Bone marrow aspirate smear · May-Grünwald-Giemsa stain: 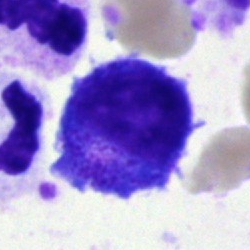 Cell: progranulocyte.